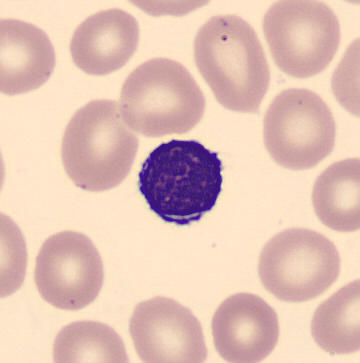 Preparation: Peripheral blood smear.

Q: What is shown here?
A: It is a lymphocyte.